Bone marrow smear. 40× objective, oil immersion:
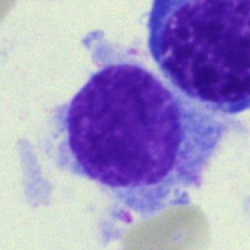Specimen: bone marrow aspirate smear.
Classification: hairy cell.